Bone marrow smear
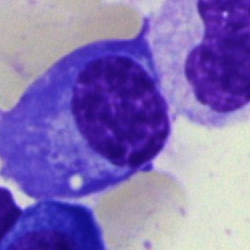Cell type — plasmacyte.